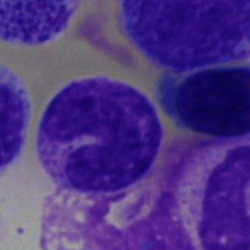
A neutrophil (band).